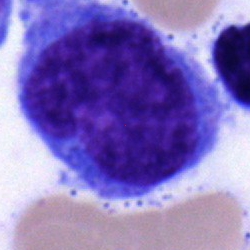Specimen: bone marrow aspirate smear.
Cell type: blast.